Pappenheim-stained. 250×250 px. Bone marrow smear:
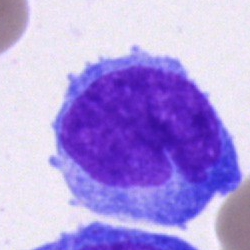 A blast cell.